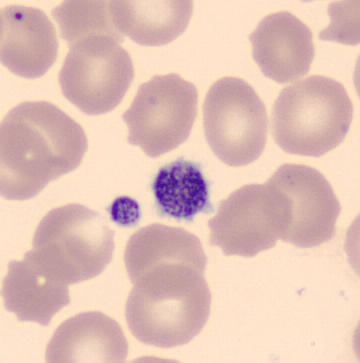
{"cell_type": "platelet"}